Bone marrow smear — 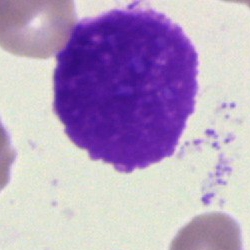

Specimen: bone marrow smear.
Cell type: artefact.